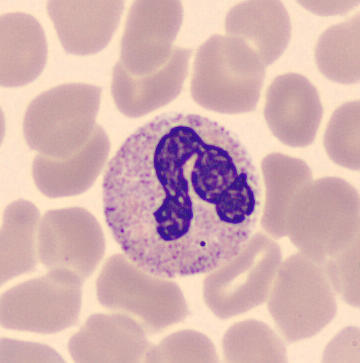
Cell: polymorphonuclear neutrophil. Image: Peripheral blood film.